Peripheral blood film — 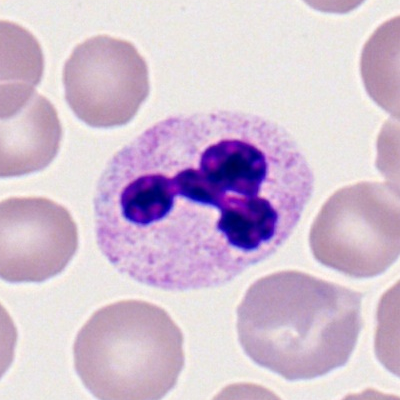This is a neutrophil (segmented).